May-Grünwald-Giemsa/Pappenheim stain. Bone marrow aspirate smear: 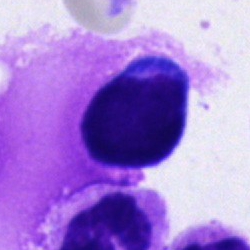 Morphology consistent with a lymphocyte.